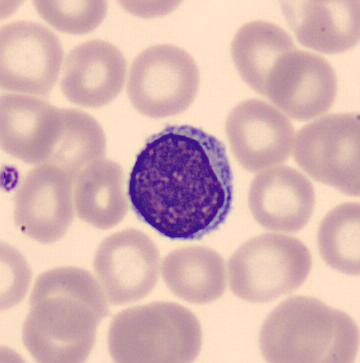Lymphocyte. Preparation: Peripheral blood smear.